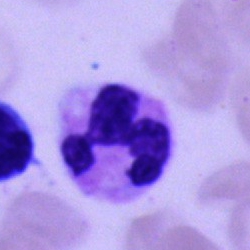
The cell type is neutrophil (segmented).